Image size 250×250; bone marrow aspirate smear:
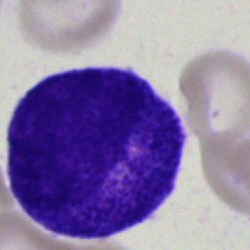
Q: Which cell type is shown here?
A: Promyelocyte.